Bone marrow smear. Brightfield microscopy, 40× oil immersion. 250×250
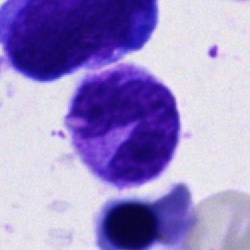
Q: Which cell type is shown here?
A: A neutrophil (band).